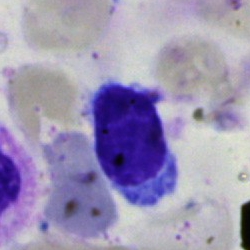

{"cell_type": "lymphocyte", "lineage": "lymphoid"}